Bone marrow smear; Pappenheim-stained — 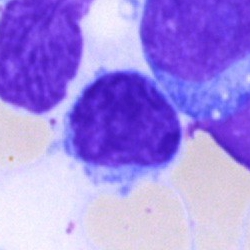
Classification — lymphocyte.